Bone marrow aspirate smear.
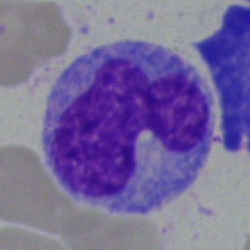 Morphology → monocyte.